Bone marrow aspirate smear — 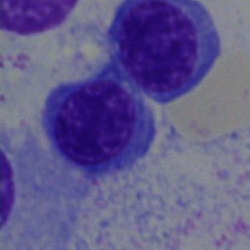

{"cell_type": "erythroblast"}